Bone marrow smear: 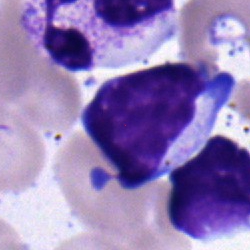
The cell type is lymphocyte.